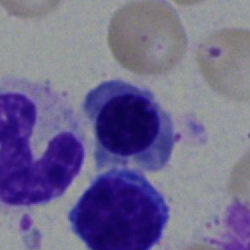Cell = nucleated red blood cell.